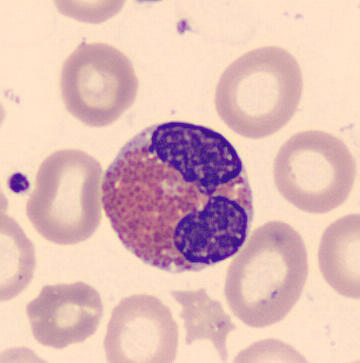
Q: What is the morphological classification of this cell?
A: Eosinophil. Preparation: Peripheral blood smear.